Bone marrow aspirate smear. Cell of interest centered in the field. Brightfield microscopy, 40× oil immersion.
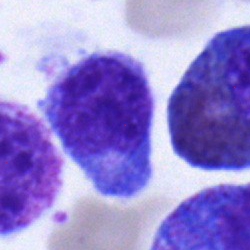
Morphology consistent with a monocyte.